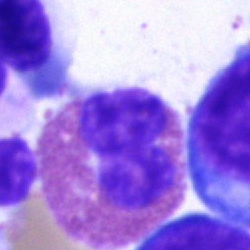 Impression → eosinophil.